Bone marrow aspirate smear — 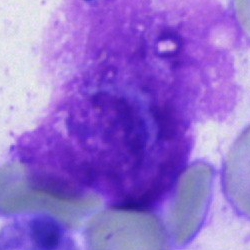
Q: What is shown here?
A: It is an artifact.